Bone marrow aspirate smear · brightfield, 40× oil-immersion objective: 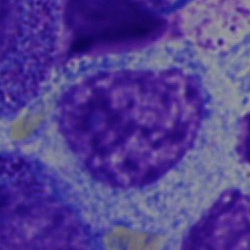 This is a myelocyte.